Bone marrow smear. Image size 250×250
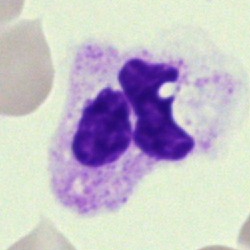 Q: What type of cell is this?
A: This is a neutrophil (segmented).